Bone marrow aspirate smear. Single-cell crop:
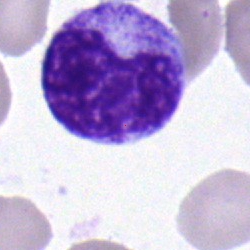Specimen: bone marrow aspirate smear.
Cell type: metamyelocyte.
Lineage: myeloid.